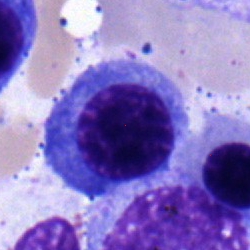

Single-cell crop from a bone marrow smear: nucleated red blood cell.